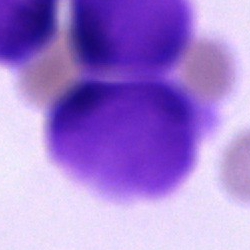The cell shown is an artifact.